Bone marrow smear — 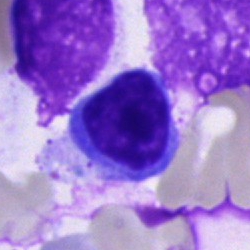

Q: Which cell type is shown here?
A: This is a plasmacyte.